Peripheral blood film; Romanowsky-type stain
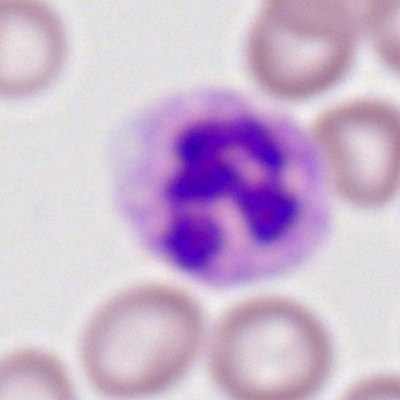
Morphological class = polymorphonuclear neutrophil.